Bone marrow aspirate smear · 250 by 250 pixels:
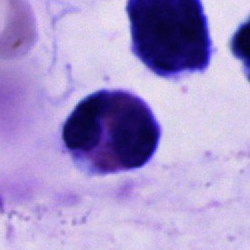
The morphological class is artefact.